Peripheral blood film.
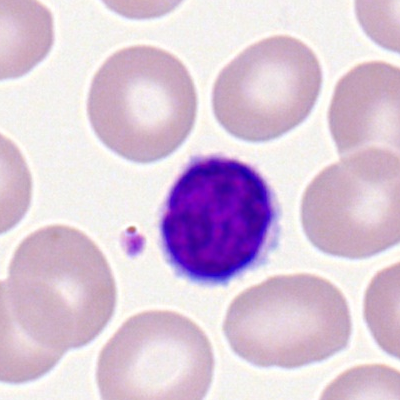

Showing a typical lymphocyte.